Bone marrow aspirate smear.
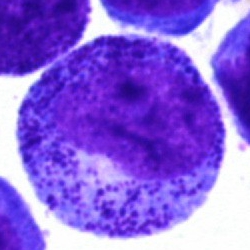

Progranulocyte.